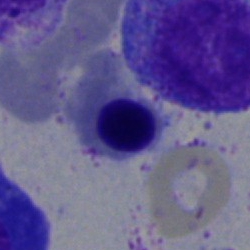

Morphology consistent with a nucleated red blood cell.